250×250 px; bone marrow aspirate smear; cropped around one cell:
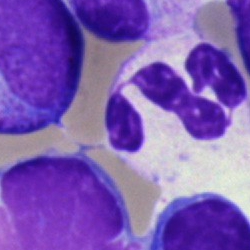Showing a segmented neutrophil.